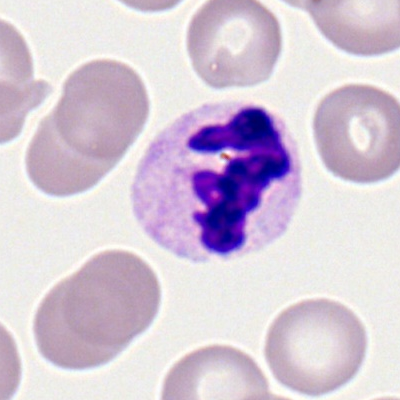

Morphological class = neutrophil (segmented).